Cell of interest centered in the field; bone marrow smear; 250 by 250 pixels: 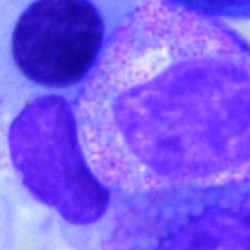
{"cell_type": "myelocyte", "lineage": "myeloid"}